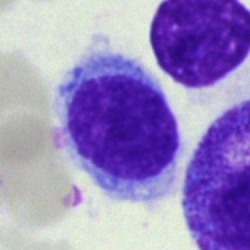
Morphology → hairy cell.